Bone marrow aspirate smear. Cell of interest centered in the field: 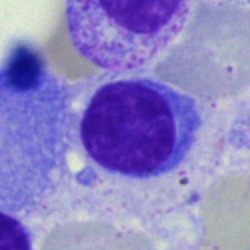

Cell type — lymphocyte.